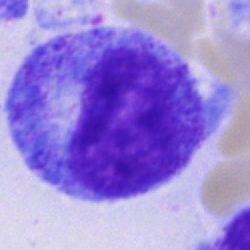
Q: What is shown here?
A: Promyelocyte.